Peripheral blood smear; M8 digital microscope (Precipoint), 100× oil immersion
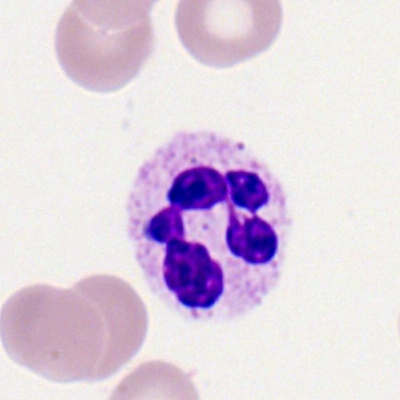 Cell type: neutrophil (segmented).